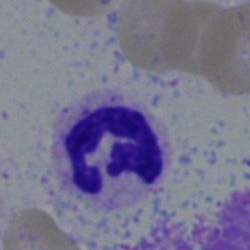Specimen: bone marrow smear.
Morphological class: segmented neutrophil.